40× oil immersion · bone marrow smear: 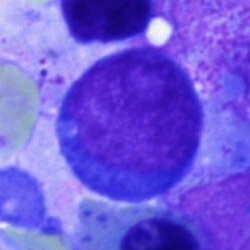A blast.